Brightfield, 40× oil-immersion objective; bone marrow smear — 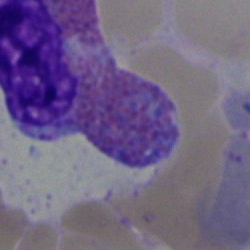 An eosinophil.